May-Grünwald-Giemsa-stained. Peripheral blood film. 360×363 px.
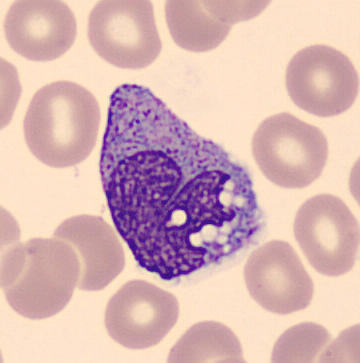Q: What is this?
A: It is a monocyte.